Bone marrow smear — 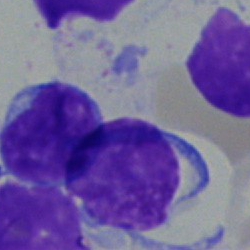
Q: What cell is this?
A: This is a lymphocyte.